Bone marrow aspirate smear · 250 by 250 pixels:
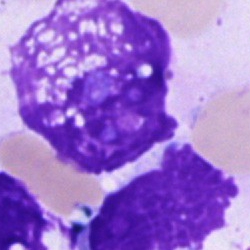

Classification: artefact.